Peripheral blood smear; 400×400; M8 digital microscope (Precipoint), 100× oil immersion.
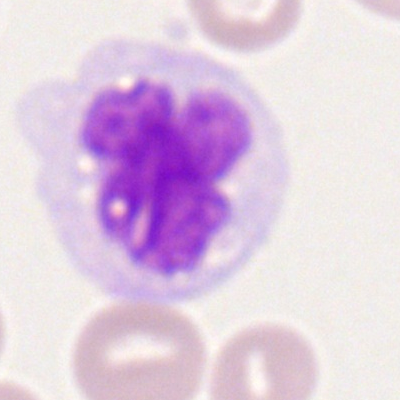
Morphological class — monocyte.